250 by 250 pixels; bone marrow aspirate smear:
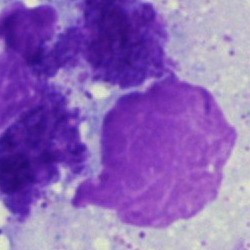 Showing an artefact.